Bone marrow smear · MGG-stained — 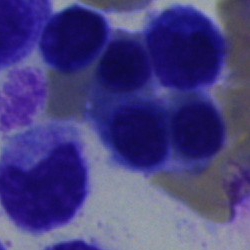Specimen: bone marrow smear.
Cell: nucleated red cell.
Lineage: erythroid.